Bone marrow aspirate smear.
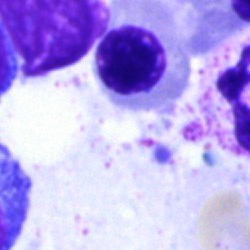
Nucleated red blood cell.